Image size 250×250; bone marrow aspirate smear; single-cell crop.
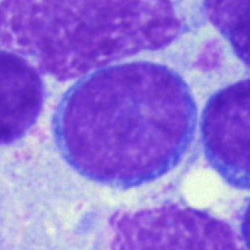

Q: What is the morphological classification of this cell?
A: This is a blast cell.